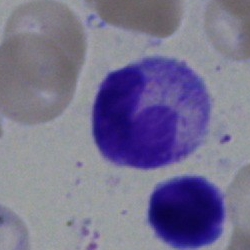

A neutrophil (band) on a bone marrow smear.